Bone marrow aspirate smear; May-Grünwald-Giemsa/Pappenheim stain: 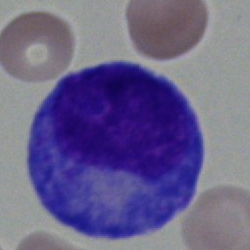
The cell shown is a progranulocyte.